Bone marrow aspirate smear
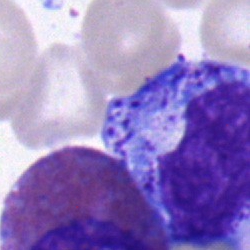 Cell: myelocyte.